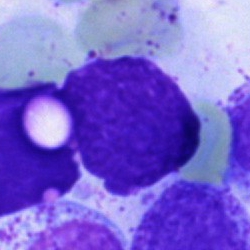

Bone marrow smear showing an artefact.